Peripheral blood smear · single-cell crop
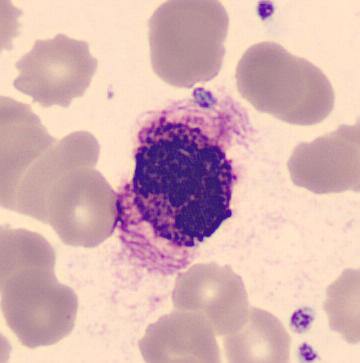 The morphological class is basophil.